Bone marrow aspirate smear.
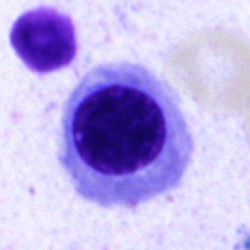Cell type: normoblast.